Cropped around one cell; peripheral blood smear; 400×400: 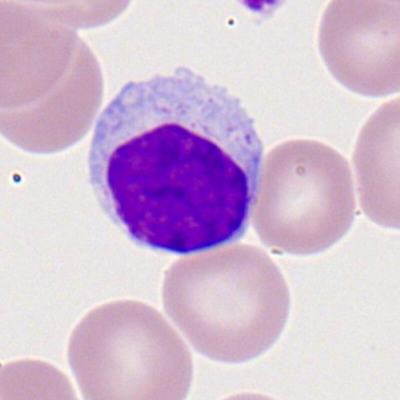
Morphological class = typical lymphocyte.